40× objective, oil immersion; bone marrow smear; Pappenheim-stained
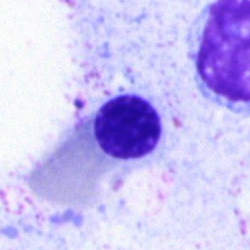Cell at the center identified as an erythroblast.